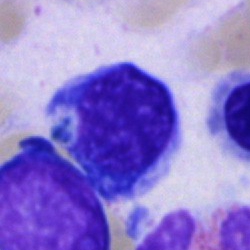 Bone marrow smear showing a normoblast.